Bone marrow smear
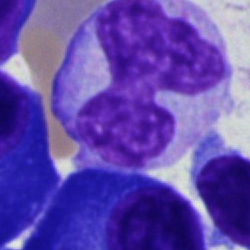
Cell: monocyte.